Bone marrow smear — 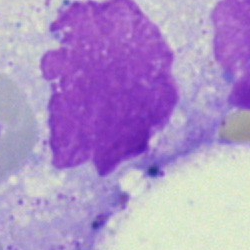Impression — artifact.